Bone marrow smear · cell of interest centered in the field: 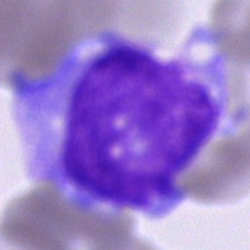
Morphological class = unidentifiable cell.